Bone marrow aspirate smear.
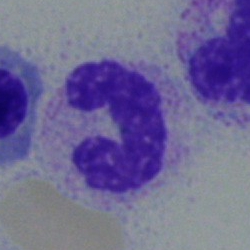
{"cell_type": "stab cell", "lineage": "myeloid"}